MGG-stained; bone marrow smear; 250×250 px.
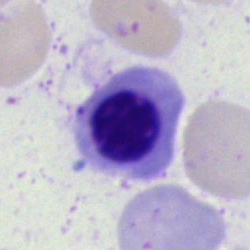
Showing a nucleated red cell.